Romanowsky-stained; 400×400; peripheral blood film.
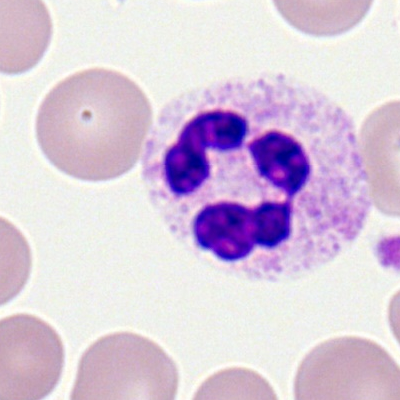 This is a neutrophil (segmented).